Bone marrow aspirate smear:
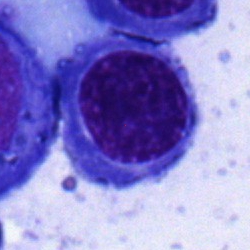
This is a nucleated red cell.